May-Grünwald-Giemsa stain; bone marrow smear — 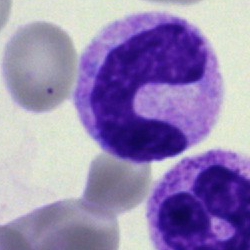
Morphology — neutrophil (band).